40× oil immersion · 250×250 · bone marrow aspirate smear:
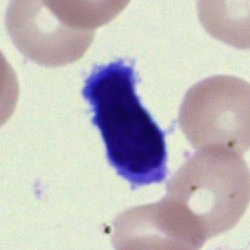

Q: Identify the cell.
A: This is an unidentifiable cell.